Peripheral blood smear.
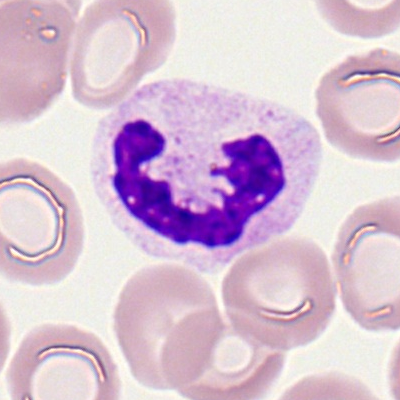
Cell type: neutrophil (segmented).